Cell of interest centered in the field; Pappenheim-stained; bone marrow aspirate smear
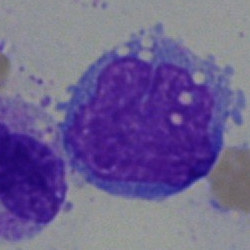Specimen: bone marrow aspirate smear.
Cell type: blast.